Bone marrow smear.
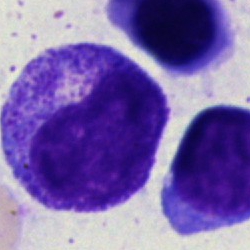

Showing a metamyelocyte.